250×250. Bone marrow aspirate smear. Cell of interest centered in the field.
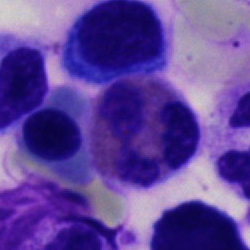

The classification is eosinophilic granulocyte.